250×250; bone marrow smear — 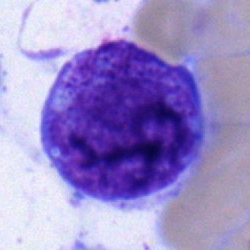
A blast.